Peripheral blood film
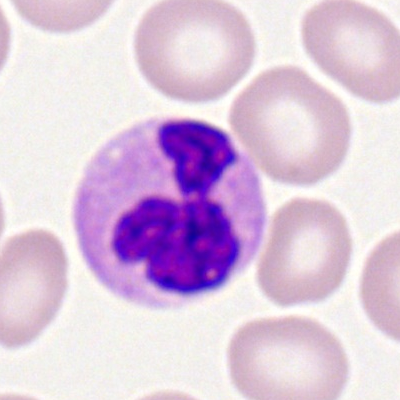 The cell shown is a polymorphonuclear neutrophil.